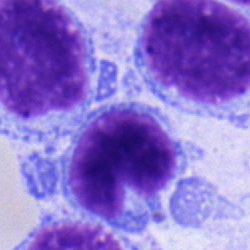

Single-cell crop from a bone marrow smear: lymphocyte.